Bone marrow aspirate smear · field centered on one cell
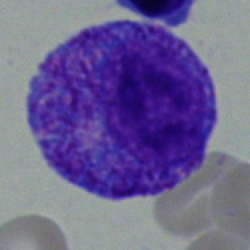

Impression — myelocyte.